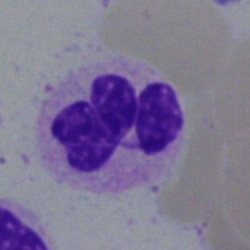Specimen: bone marrow aspirate smear.
Morphological class: segmented neutrophil.
Lineage: myeloid.